Bone marrow aspirate smear
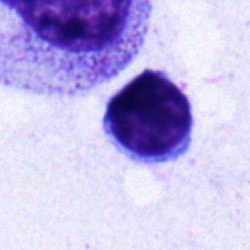 Cell at the center identified as a lymphocyte.